Bone marrow aspirate smear · 250×250 · May-Grünwald-Giemsa stain.
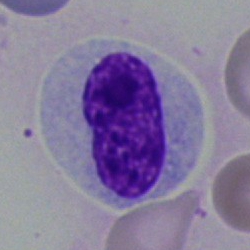Q: Identify the cell.
A: A metamyelocyte.